Bone marrow aspirate smear: 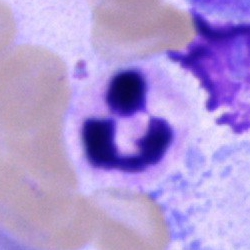

Specimen: bone marrow smear.
Cell type: polymorphonuclear neutrophil.